MGG-stained. 250×250. Bone marrow smear.
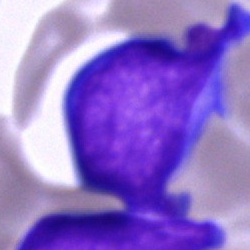

Specimen: bone marrow smear.
Cell type: blast.